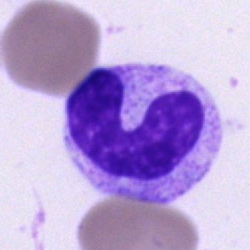 The cell shown is a band-form neutrophil.